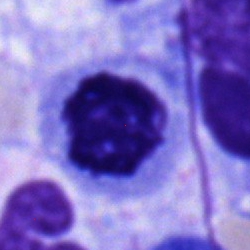
Specimen: bone marrow aspirate smear.
Cell: nucleated red blood cell.